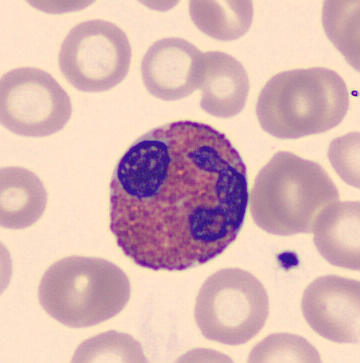

Eosinophilic granulocyte. MGG-stained · CellaVision DM96 · peripheral blood smear.